Bone marrow aspirate smear: 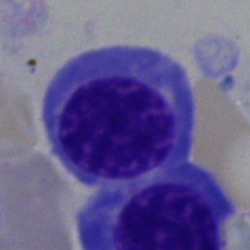Showing a nucleated red blood cell.